May-Grünwald-Giemsa/Pappenheim stain · bone marrow aspirate smear — 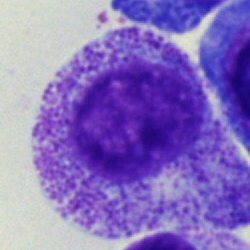Morphology consistent with a myelocyte.